250×250; 40× objective, oil immersion; bone marrow smear — 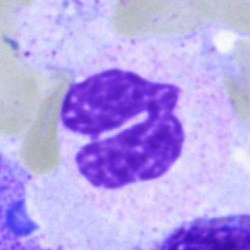
The cell type is neutrophil (segmented).